Bone marrow aspirate smear. Pappenheim-stained. Brightfield, 40× oil-immersion objective: 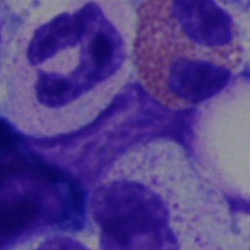 The morphological class is polymorphonuclear neutrophil.